Bone marrow smear; 250×250: 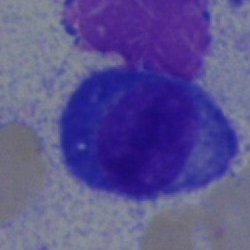 Q: Which cell type is shown here?
A: It is a plasma cell.